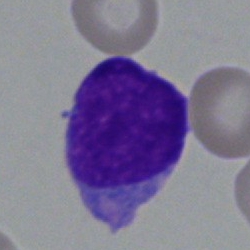Impression → blast.